Field centered on one cell · bone marrow aspirate smear: 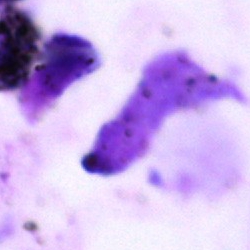 {"cell_type": "artifact"}